Bone marrow aspirate smear · cropped around one cell · image size 250×250
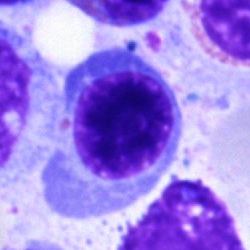Morphology consistent with a nucleated red blood cell.